Bone marrow smear; 250 by 250 pixels — 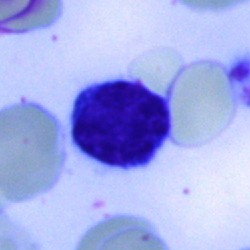 Cell: lymphocyte.